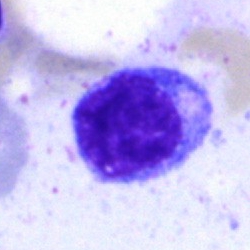
Specimen: bone marrow aspirate smear.
Cell: lymphocyte.
Lineage: lymphoid.